Bone marrow smear. Single-cell crop — 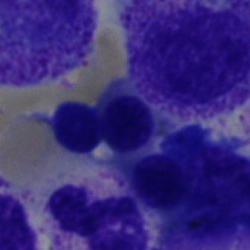Classification — nucleated red cell.